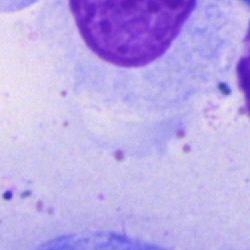

Q: Identify the cell.
A: An unidentifiable cell.